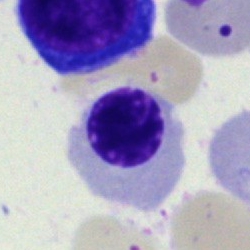
Single-cell crop from a bone marrow smear: erythroblast.